Bone marrow smear
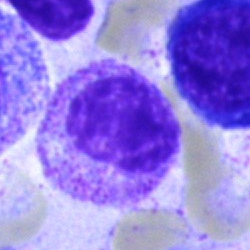 Impression → myelocyte.